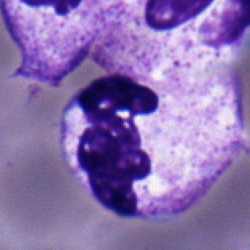

Specimen: bone marrow smear.
Cell type: segmented neutrophil.
Lineage: myeloid.